Brightfield microscopy, 40× oil immersion; bone marrow smear; Pappenheim-stained:
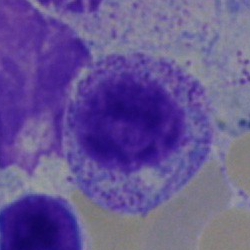

Morphology → myelocyte.